250×250 px; bone marrow smear.
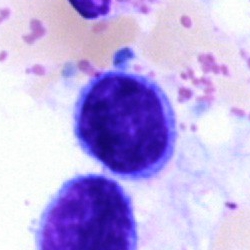Lymphocyte.